Bone marrow aspirate smear
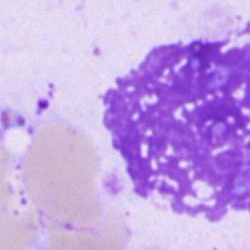 Cell type = artifact.